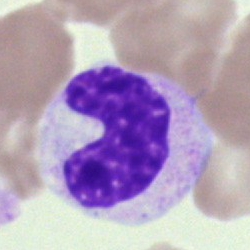 Q: What is the morphological classification of this cell?
A: This is a stab cell.